M8 digital microscope (Precipoint), 100× oil immersion; peripheral blood smear; cropped around one cell:
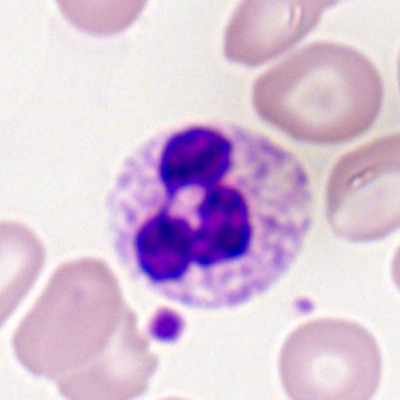

The classification is polymorphonuclear neutrophil.